Bone marrow aspirate smear. Brightfield microscopy, 40× oil immersion.
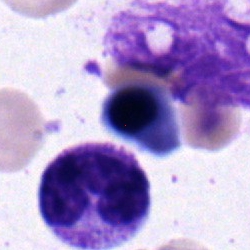
Specimen: bone marrow aspirate smear.
Cell: erythroblast.
Lineage: erythroid.